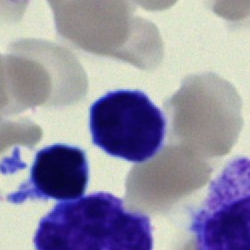

Morphology — lymphocyte.